100× oil immersion. Peripheral blood film:
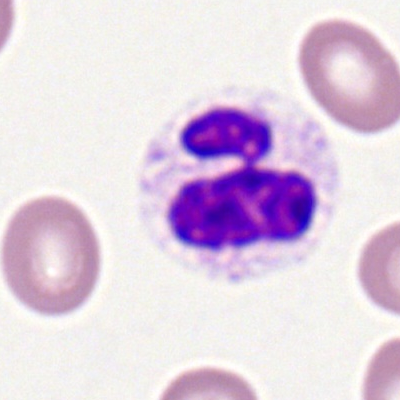

Showing a polymorphonuclear neutrophil.